Peripheral blood smear
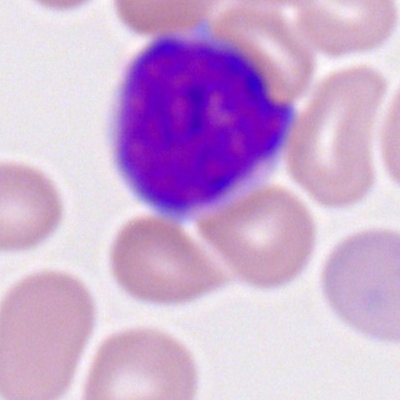Morphological class: myeloid blast.